Bone marrow aspirate smear: 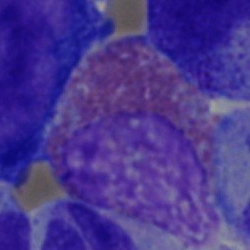Q: Identify the cell.
A: It is an eosinophilic granulocyte.